250×250 · brightfield, 40× oil-immersion objective · bone marrow aspirate smear
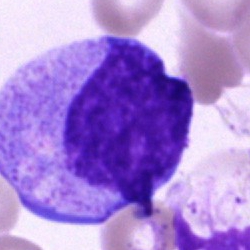The morphological class is progranulocyte.